Bone marrow aspirate smear. MGG-stained
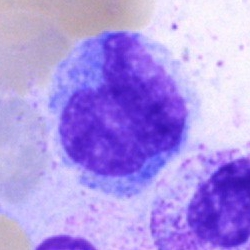
A monocyte.